Image size 250×250 · bone marrow smear — 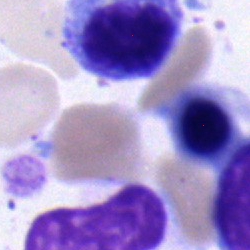
Morphology consistent with an erythroblast.